Bone marrow smear: 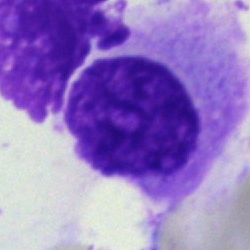
Specimen: bone marrow aspirate smear.
Cell type: artefact.